Bone marrow smear · cell of interest centered in the field — 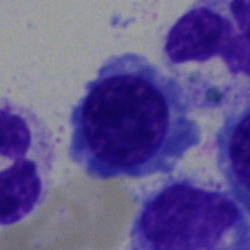

This is a nucleated red cell.